Bone marrow smear:
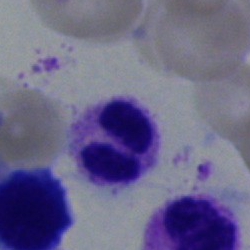
Impression — polymorphonuclear neutrophil.